MGG-stained · bone marrow smear:
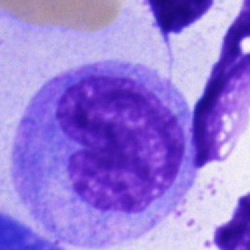 Specimen: bone marrow smear.
Classification: monocyte.
Lineage: myeloid.